Single-cell crop; bone marrow smear
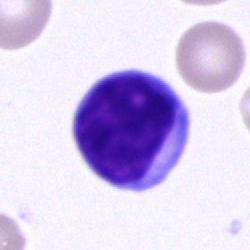Q: What is shown here?
A: A lymphocyte.